Bone marrow smear. Cropped around one cell.
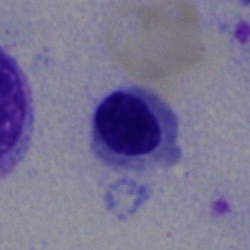Specimen: bone marrow smear.
Morphological class: erythroblast.
Lineage: erythroid.